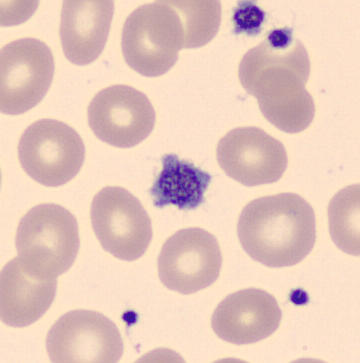 Preparation: Peripheral blood film. This is a thrombocyte.